Bone marrow aspirate smear
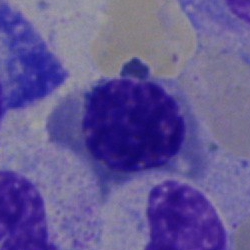

Q: What type of cell is this?
A: It is a nucleated red blood cell.